Bone marrow aspirate smear — 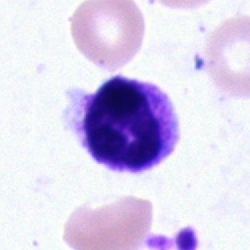Morphology consistent with a polymorphonuclear neutrophil.